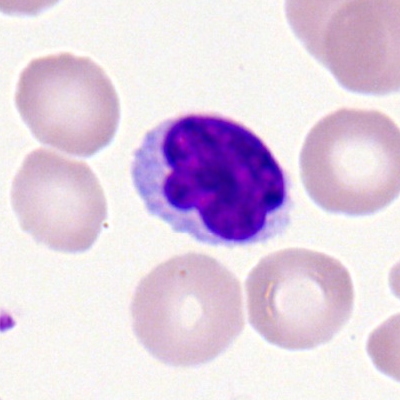

Specimen: peripheral blood smear.
Cell: typical lymphocyte.
Lineage: lymphoid.